Bone marrow aspirate smear
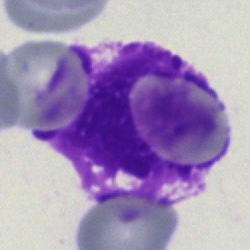 Artefact.